May-Grünwald-Giemsa-stained · peripheral blood smear: 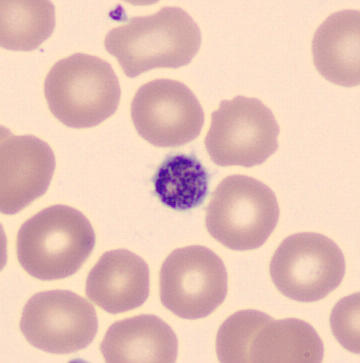
A platelet (thrombocyte).